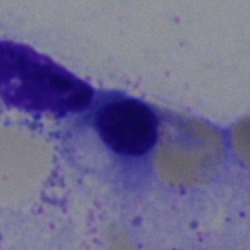Single-cell crop from a bone marrow smear: normoblast.